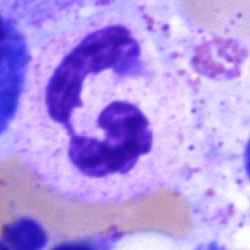
Specimen: bone marrow smear.
Classification: polymorphonuclear neutrophil.
Lineage: myeloid.